Bone marrow aspirate smear. Image size 250×250. Pappenheim-stained
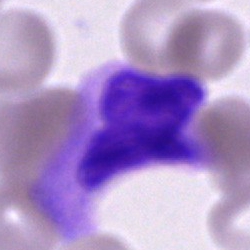Specimen: bone marrow aspirate smear.
Cell type: unidentifiable cell.